Bone marrow smear: 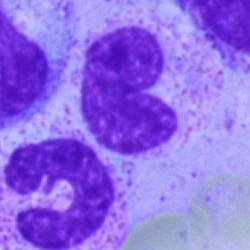

Showing a band neutrophil.